Bone marrow aspirate smear — 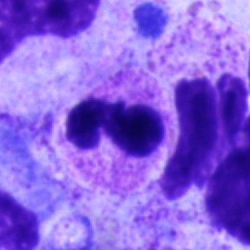 Cell type: polymorphonuclear neutrophil.